MGG-stained; brightfield microscopy, 40× oil immersion; bone marrow smear — 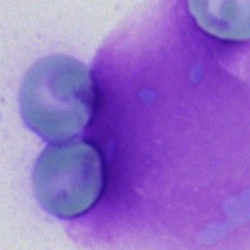Showing an artifact.